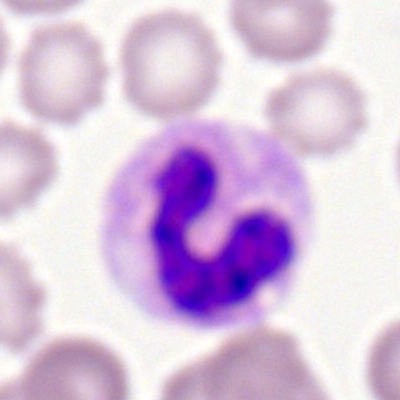 Specimen: peripheral blood smear.
Cell type: neutrophil (segmented).